Bone marrow aspirate smear — 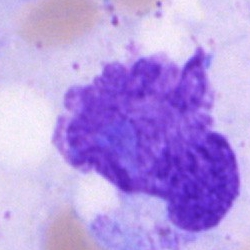 Impression → artifact.